Bone marrow aspirate smear.
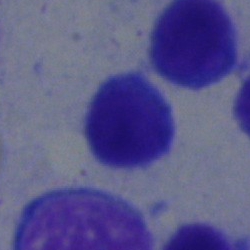This is a lymphocyte.